MGG stain; peripheral blood film.
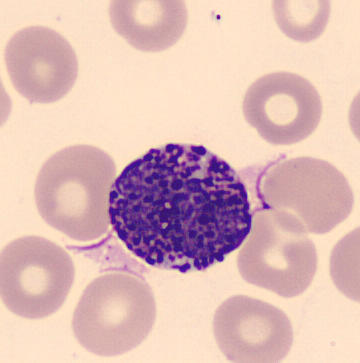Q: Identify the cell.
A: Basophil.